Bone marrow aspirate smear. 250×250:
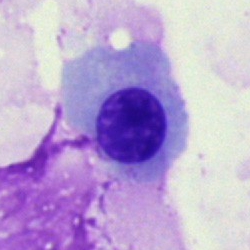An erythroblast.